May-Grünwald-Giemsa/Pappenheim stain. Bone marrow smear
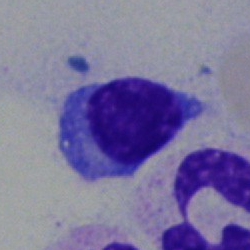Morphological class: plasma cell.